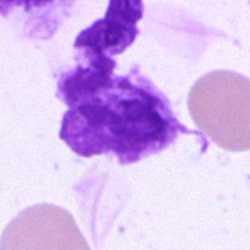Morphology — artefact.